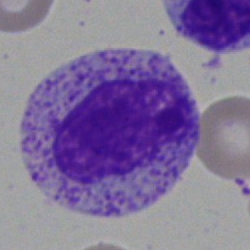Classification = myelocyte.